May-Grünwald-Giemsa stain · bone marrow smear — 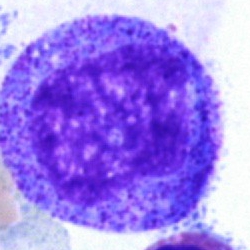 A progranulocyte.